Bone marrow aspirate smear; brightfield, 40× oil-immersion objective:
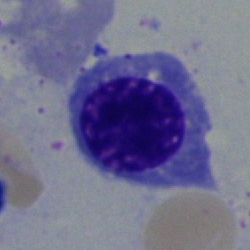

Cell = nucleated red cell.